Bone marrow smear · brightfield microscopy, 40× oil immersion · May-Grünwald-Giemsa/Pappenheim stain — 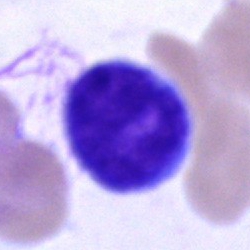 The cell shown is a promyelocyte.